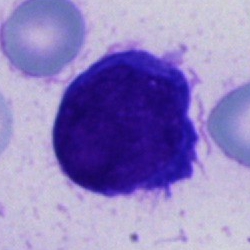
Showing an unidentifiable cell.